May-Grünwald-Giemsa/Pappenheim stain · bone marrow aspirate smear · cropped around one cell:
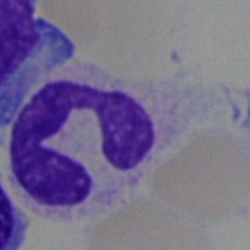
{"cell_type": "polymorphonuclear neutrophil"}